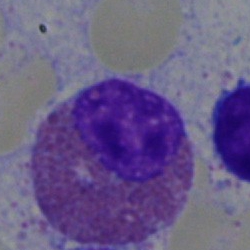The cell shown is an eosinophilic granulocyte.